May-Grünwald-Giemsa/Pappenheim stain · brightfield microscopy, 40× oil immersion · bone marrow aspirate smear — 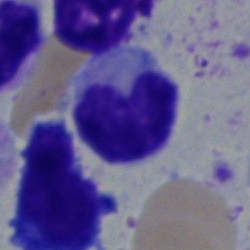 A metamyelocyte.